Bone marrow smear
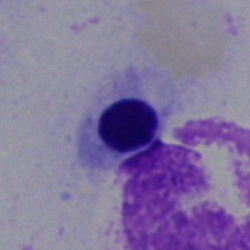
Nucleated red cell.